Bone marrow aspirate smear:
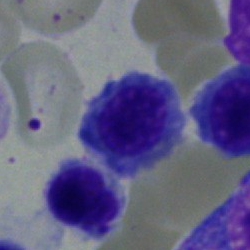
Specimen: bone marrow aspirate smear.
Classification: normoblast.